250 by 250 pixels; bone marrow smear
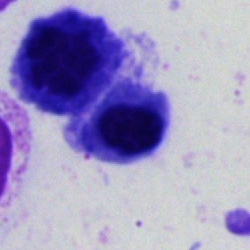 Morphology consistent with a nucleated red cell.